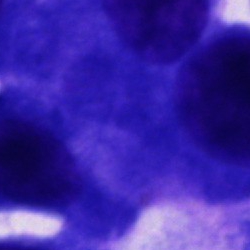Morphology consistent with an other cell type.